MGG-stained · 250×250 px · bone marrow smear:
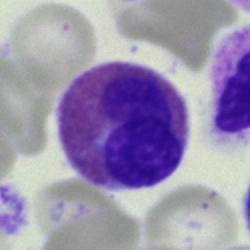
Q: Which cell type is shown here?
A: It is an eosinophil.